Bone marrow smear. Brightfield microscopy, 40× oil immersion. Field centered on one cell:
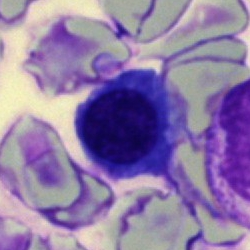 The morphological class is erythroblast.